Bone marrow aspirate smear · May-Grünwald-Giemsa stain
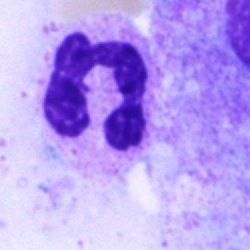
Morphology — neutrophil (segmented).